May-Grünwald-Giemsa stain · 40× objective, oil immersion · bone marrow smear:
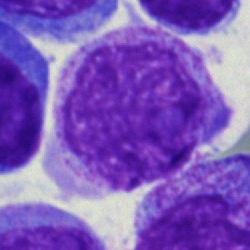Morphology — artefact.